400×400 px · peripheral blood smear: 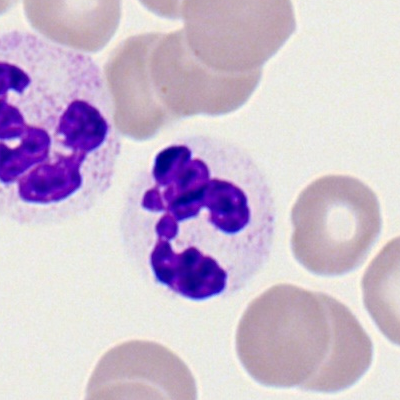 Specimen: peripheral blood film.
Cell type: neutrophil (segmented).
Lineage: myeloid.